Bone marrow smear. Image size 250×250:
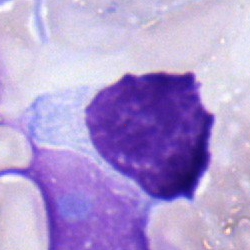
Classification = lymphocyte.